Romanowsky-stained. Peripheral blood film — 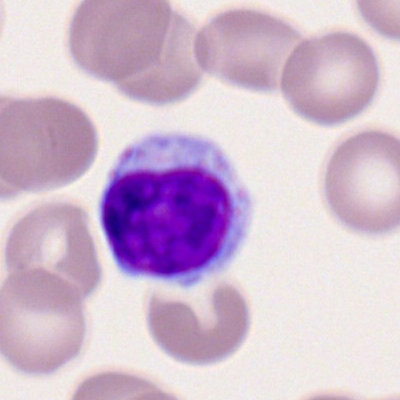

Specimen: peripheral blood film.
Morphological class: typical lymphocyte.
Lineage: lymphoid.